Bone marrow aspirate smear; 40× objective, oil immersion:
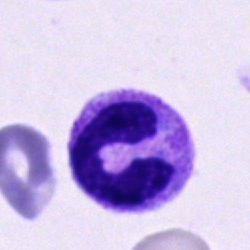 Morphology — neutrophil (band).